Bone marrow aspirate smear; single-cell crop: 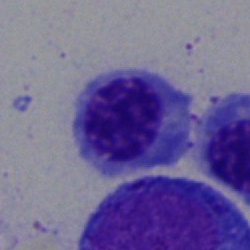
Q: What is the morphological classification of this cell?
A: Erythroblast.